Peripheral blood film: 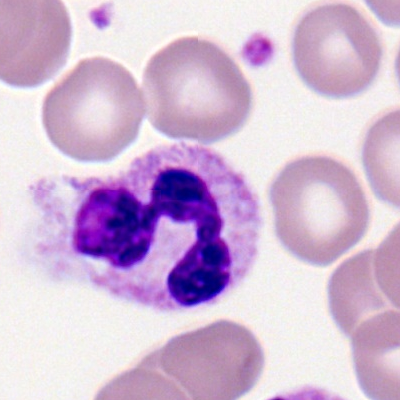 This is a segmented neutrophil.